40× objective, oil immersion; bone marrow aspirate smear
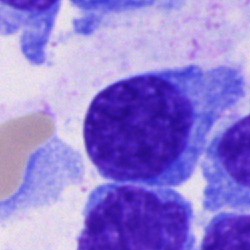
Morphological class = plasma cell.